Bone marrow smear. Brightfield, 40× oil-immersion objective. 250×250: 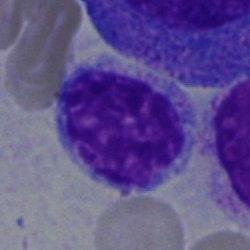
Nucleated red cell.